MGG-stained · image size 250×250 · bone marrow smear
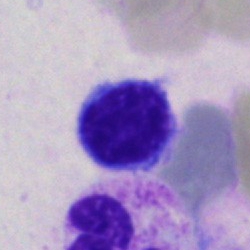
Classification = lymphocyte.